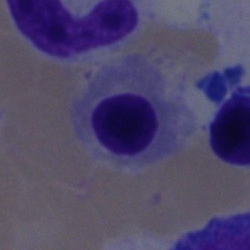

Cell — nucleated red blood cell.